Bone marrow aspirate smear: 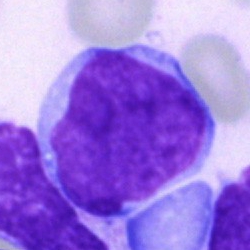
Cell at the center identified as a blast.